100× objective, oil immersion. Peripheral blood smear. Romanowsky-type stain
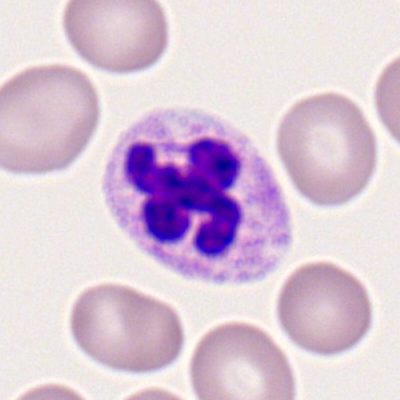
Q: What type of cell is this?
A: Neutrophil (segmented).